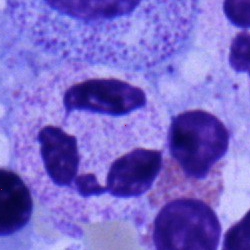 Q: What is the morphological classification of this cell?
A: A segmented neutrophil.